Bone marrow smear.
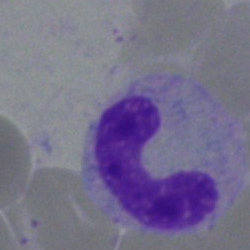Morphological class: stab cell.